Bone marrow smear.
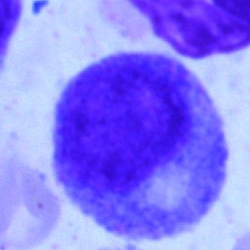
Morphological class: promyelocyte.